Bone marrow aspirate smear:
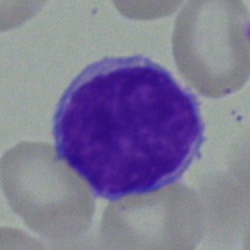Morphological class = lymphocyte.